Bone marrow aspirate smear:
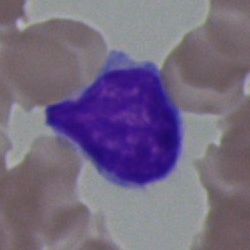 Q: Which cell type is shown here?
A: It is a lymphocyte.